Bone marrow aspirate smear.
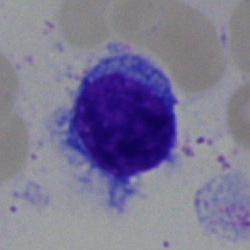Q: What is shown here?
A: It is a lymphocyte.